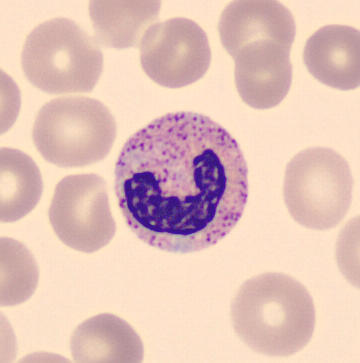
Acquisition: Peripheral blood film.
The cell is band-form neutrophil.